Bone marrow smear:
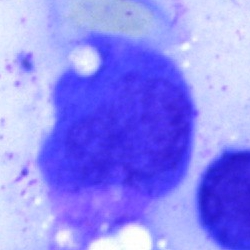 Morphology → artefact.